Single-cell crop · bone marrow aspirate smear · 250×250
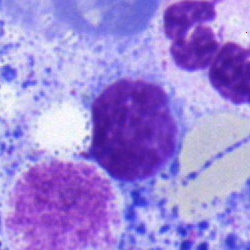
Q: What type of cell is this?
A: This is a lymphocyte.